Bone marrow smear. MGG-stained.
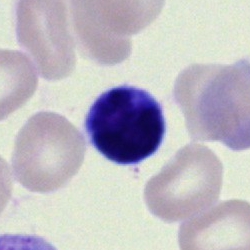

Cell at the center identified as a lymphocyte.